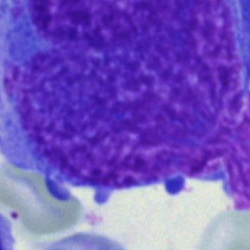 The classification is artifact.